Bone marrow aspirate smear:
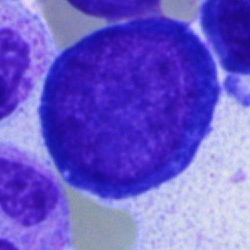Q: What type of cell is this?
A: Proerythroblast.